Bone marrow smear — 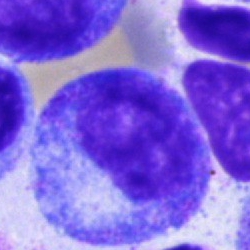 Showing a progranulocyte.